Image size 360×363; peripheral blood smear — 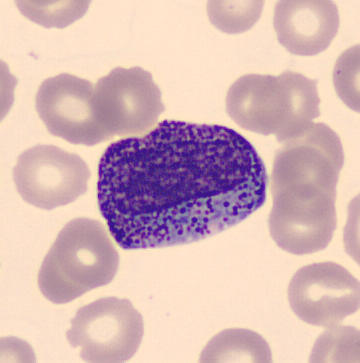
{"cell_type": "progranulocyte"}